Bone marrow aspirate smear · MGG-stained:
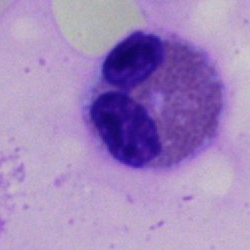
The morphological class is eosinophil.